Bone marrow smear; 250 by 250 pixels; May-Grünwald-Giemsa stain — 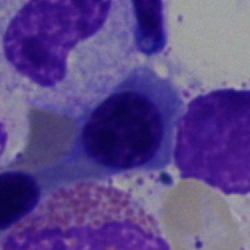Morphology consistent with an erythroblast.